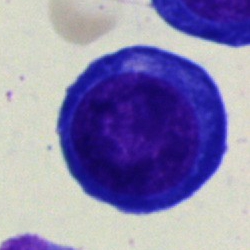A pronormoblast.